Bone marrow smear:
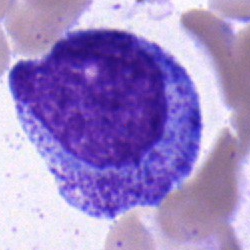Specimen: bone marrow smear.
Classification: progranulocyte.
Lineage: myeloid.